40× objective, oil immersion; MGG-stained; bone marrow aspirate smear
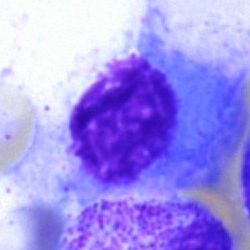Morphology → plasma cell.